Bone marrow smear:
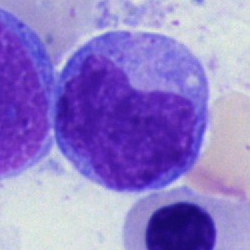Specimen: bone marrow smear.
Cell: monocyte.